Peripheral blood smear: 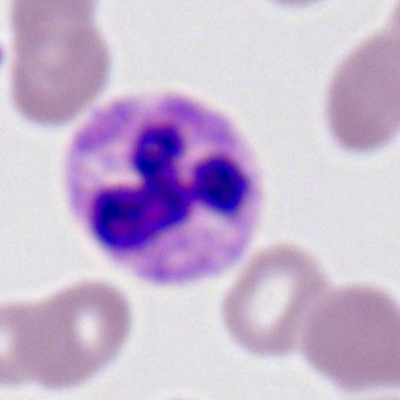

Showing a neutrophil (segmented).